100× oil immersion · peripheral blood smear — 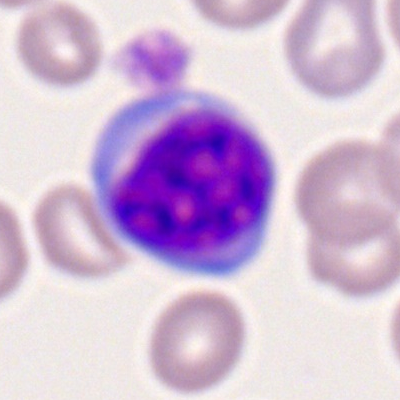Morphology consistent with a typical lymphocyte.